Bone marrow aspirate smear
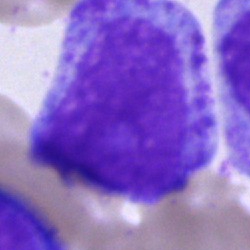Cell at the center identified as a progranulocyte.